Bone marrow smear.
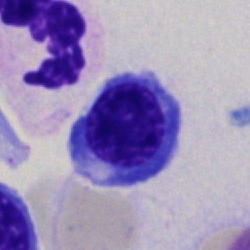The cell shown is an erythroblast.